Bone marrow smear · 40× oil immersion:
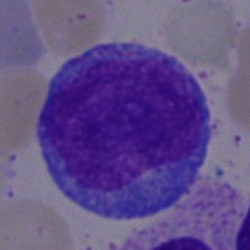
Q: Which cell type is shown here?
A: A progranulocyte.